Bone marrow smear; May-Grünwald-Giemsa stain; brightfield, 40× oil-immersion objective.
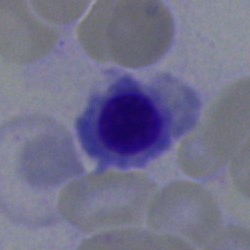 Nucleated red cell.